Peripheral blood smear — 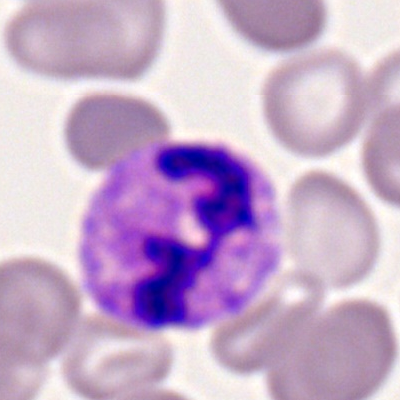 Morphological class: segmented neutrophil.